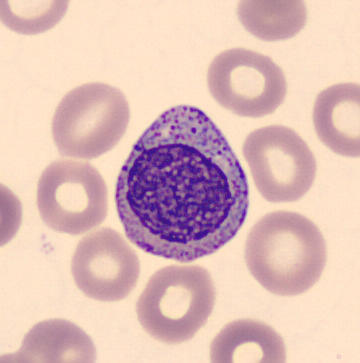
This is a myelocyte.
MGG stain · peripheral blood film.